Bone marrow smear
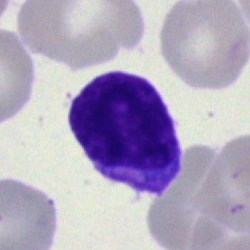Q: Identify the cell.
A: This is a lymphocyte.